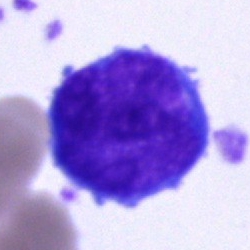
Cell type: blast.